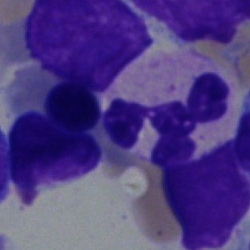
Morphological class: polymorphonuclear neutrophil.